Bone marrow aspirate smear
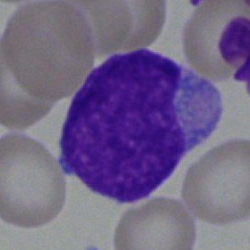

Cell type = blast.